Brightfield, 40× oil-immersion objective; bone marrow smear.
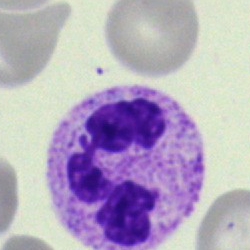Cell at the center identified as a segmented neutrophil.